Image size 250×250 · 40× oil immersion · bone marrow aspirate smear.
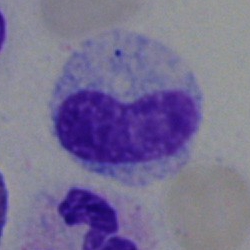
Cell: neutrophil (band).